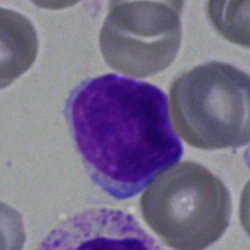Q: Identify the cell.
A: A lymphocyte.